Bone marrow aspirate smear: 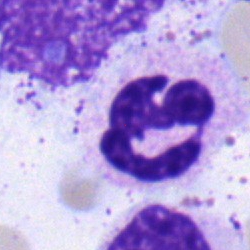
Cell type = neutrophil (segmented).